Bone marrow aspirate smear.
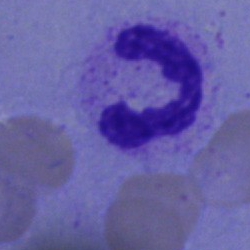

Morphology → polymorphonuclear neutrophil.